Bone marrow smear — 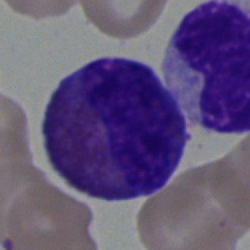
Q: Identify the cell.
A: Eosinophil.